May-Grünwald-Giemsa stain. Bone marrow smear — 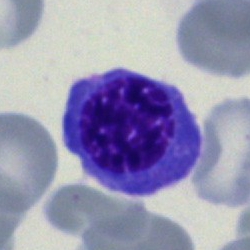
Cell at the center identified as a normoblast.